Bone marrow smear
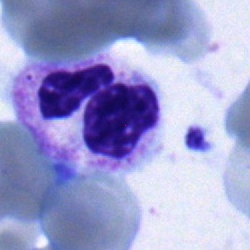
Morphology consistent with a segmented neutrophil.